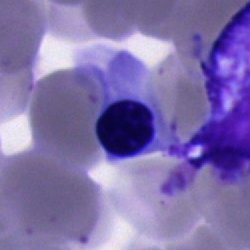

Nucleated red blood cell.